MGG-stained; bone marrow aspirate smear; 250×250 px.
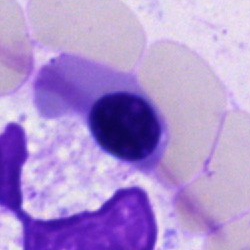

Q: What type of cell is this?
A: It is a nucleated red blood cell.